Bone marrow aspirate smear
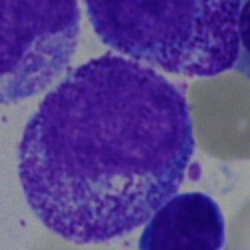Specimen: bone marrow aspirate smear.
Cell: myelocyte.
Lineage: myeloid.